Bone marrow smear: 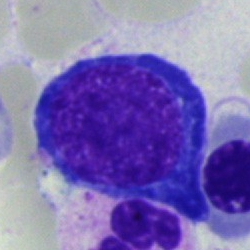 Morphology → nucleated red blood cell.